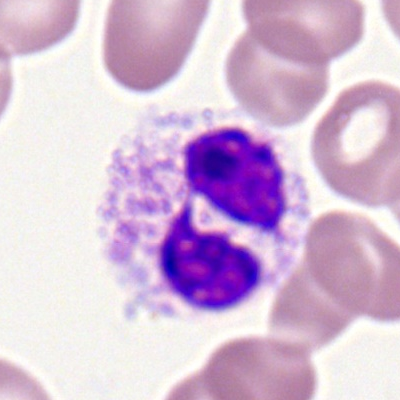
Classification — neutrophil (segmented).